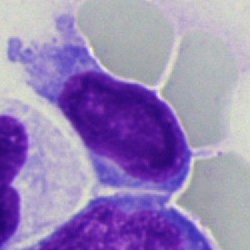
Q: Identify the cell.
A: This is a lymphocyte.